Field centered on one cell. May-Grünwald-Giemsa stain. Bone marrow smear: 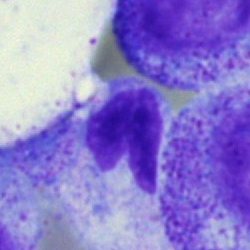Impression — neutrophil (band).